May-Grünwald-Giemsa stain. Bone marrow aspirate smear. Cell of interest centered in the field.
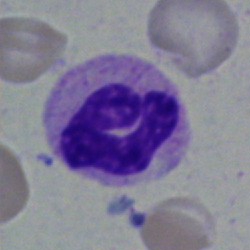 Showing a neutrophil (segmented).